Bone marrow aspirate smear
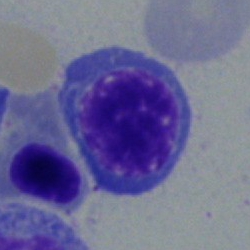
Cell = normoblast.